Bone marrow aspirate smear
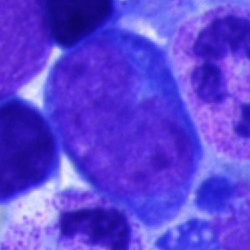
Classification = blast cell.